Bone marrow aspirate smear: 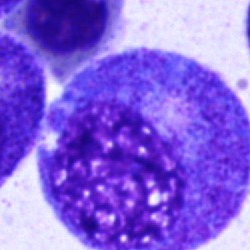 Q: What is shown here?
A: It is a promyelocyte.